Bone marrow aspirate smear — 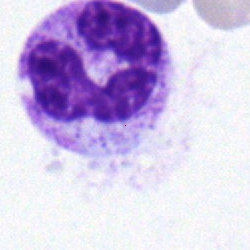Classification: polymorphonuclear neutrophil.